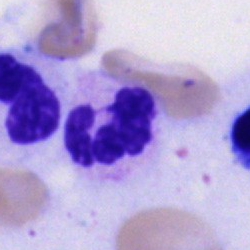 Q: What cell is this?
A: It is a segmented neutrophil.